Brightfield, 40× oil-immersion objective. Bone marrow smear — 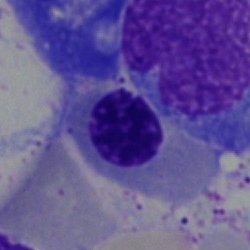 This is a nucleated red cell.